Bone marrow smear:
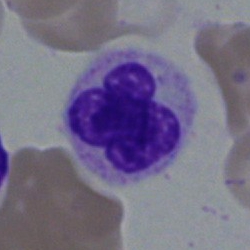Cell type = neutrophil (segmented).